Peripheral blood film; Romanowsky stain — 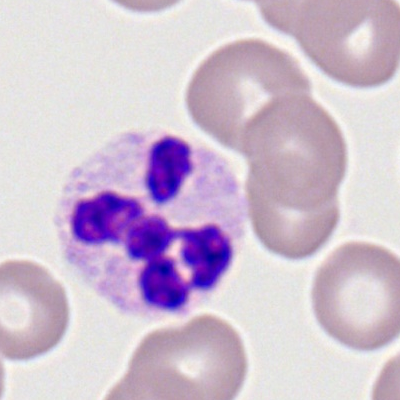 Segmented neutrophil.